Bone marrow aspirate smear; May-Grünwald-Giemsa stain
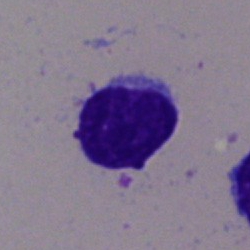

Morphology consistent with a lymphocyte.